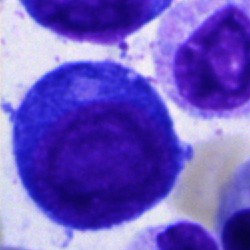

Morphological class = pronormoblast.